Bone marrow aspirate smear; 250 by 250 pixels — 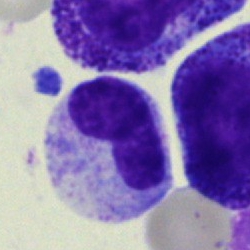 Cell at the center identified as a band-form neutrophil.